Peripheral blood film; Romanowsky stain; cell of interest centered in the field
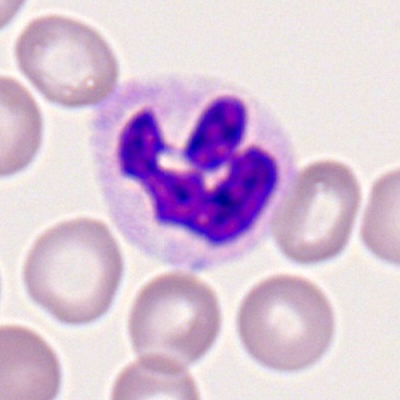 Segmented neutrophil.